250×250 · bone marrow aspirate smear.
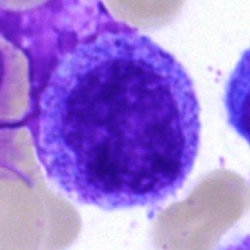
Specimen: bone marrow smear.
Cell type: promyelocyte.